Brightfield, 40× oil-immersion objective. Bone marrow smear.
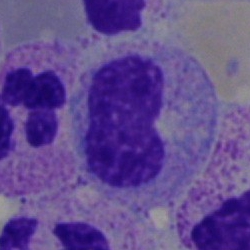

Q: Which cell type is shown here?
A: It is a band neutrophil.